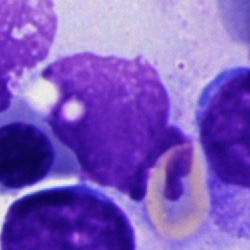
The morphological class is artefact.